May-Grünwald-Giemsa/Pappenheim stain. Bone marrow smear. 250×250 — 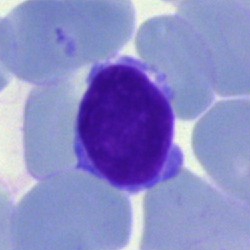 Cell — lymphocyte.